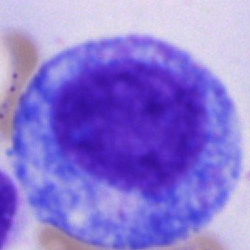
Specimen: bone marrow smear.
Cell: progranulocyte.
Lineage: myeloid.